Bone marrow aspirate smear: 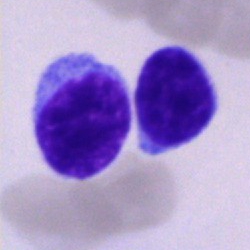

Morphological class = lymphocyte.